Bone marrow smear; 250×250 px: 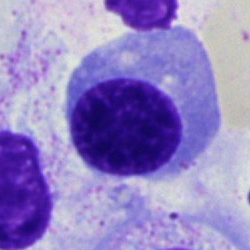 Cell = erythroblast.